Cropped around one cell; brightfield microscopy, 40× oil immersion; bone marrow smear:
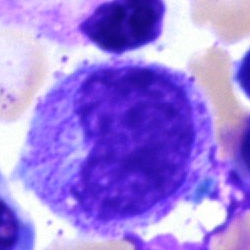Cell = metamyelocyte.